Bone marrow aspirate smear · field centered on one cell · image size 250×250 — 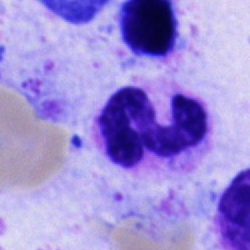

{"cell_type": "polymorphonuclear neutrophil"}